100× oil immersion · peripheral blood smear: 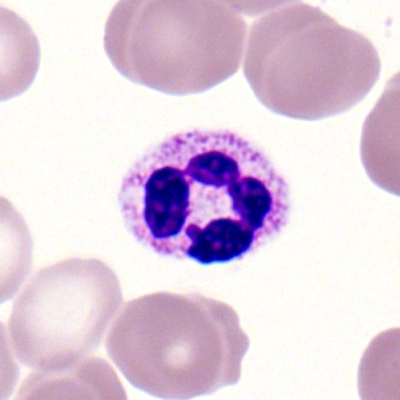
Morphology consistent with a neutrophil (segmented).